Bone marrow aspirate smear — 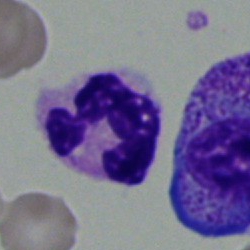
Cell type = segmented neutrophil.